Bone marrow smear:
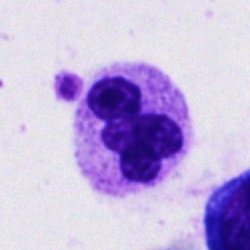 This is a segmented neutrophil.